Bone marrow smear:
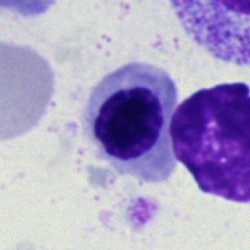
Morphological class: nucleated red cell.